Single-cell crop. Bone marrow smear:
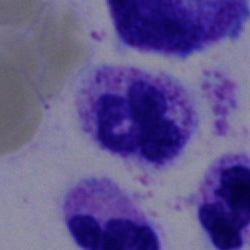

The morphological class is neutrophil (segmented).